Peripheral blood film · brightfield, 100× oil-immersion objective: 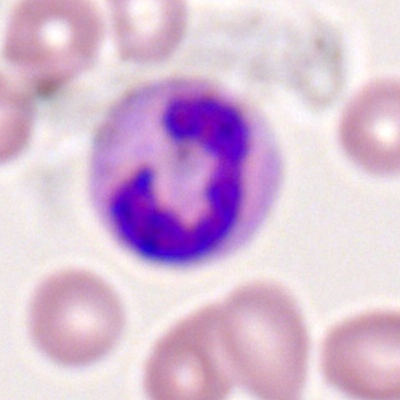

Cell at the center identified as a neutrophil (segmented).